Bone marrow aspirate smear.
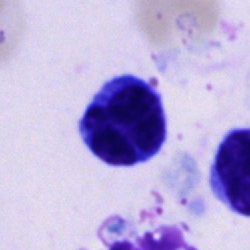A plasma cell.